Bone marrow aspirate smear: 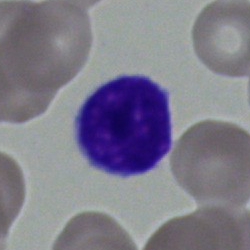
A lymphocyte.